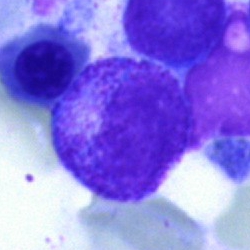 Specimen: bone marrow smear.
Morphological class: myelocyte.